Bone marrow smear · Pappenheim-stained:
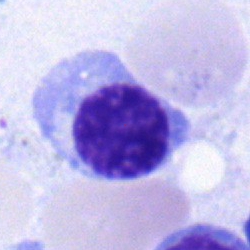

Cell: normoblast.